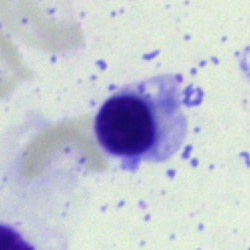
Bone marrow smear showing a nucleated red cell.